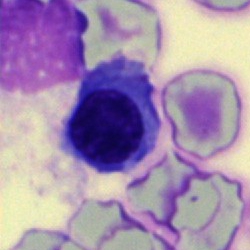

Cell type = erythroblast.